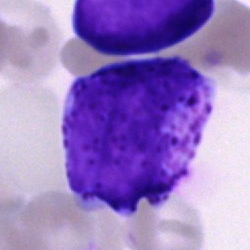

The morphological class is basophilic granulocyte.